40× oil immersion · bone marrow smear · field centered on one cell: 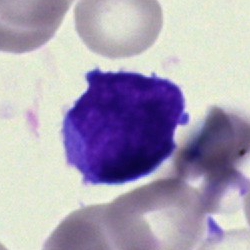Q: Which cell type is shown here?
A: This is a blast.